Bone marrow aspirate smear; cell of interest centered in the field; brightfield microscopy, 40× oil immersion.
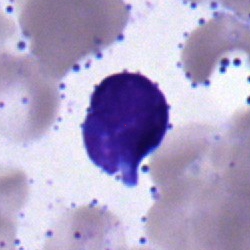

Cell at the center identified as a lymphocyte.